Bone marrow smear · 250×250 px · cropped around one cell — 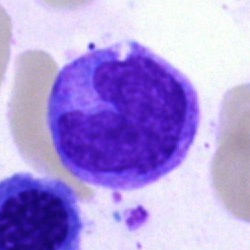 The classification is monocyte.